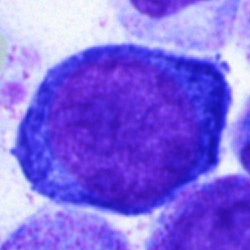The cell shown is a proerythroblast.